Bone marrow smear.
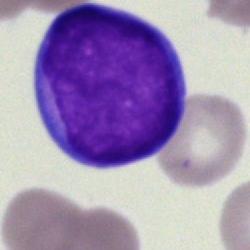
Showing a blast.